Bone marrow smear; Pappenheim-stained; 40× objective, oil immersion — 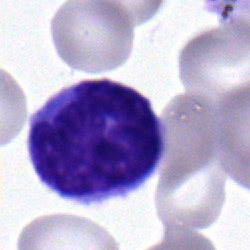This is a monocyte.